Field centered on one cell; bone marrow smear; 40× objective, oil immersion — 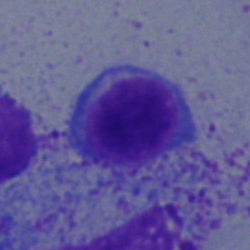{"cell_type": "lymphocyte"}